Bone marrow aspirate smear. Brightfield, 40× oil-immersion objective.
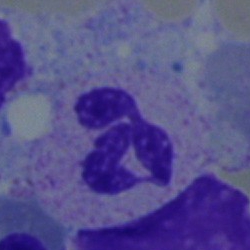Specimen: bone marrow smear.
Cell: neutrophil (segmented).
Lineage: myeloid.